Cropped around one cell. Brightfield, 40× oil-immersion objective. Bone marrow aspirate smear
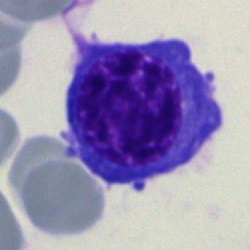Q: Identify the cell.
A: A nucleated red cell.